Bone marrow smear · Pappenheim-stained: 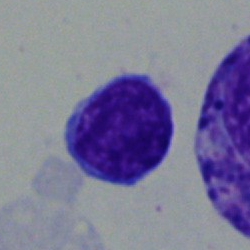
Morphology → lymphocyte.